Bone marrow aspirate smear: 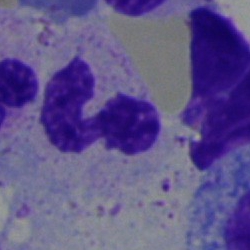

Showing a segmented neutrophil.